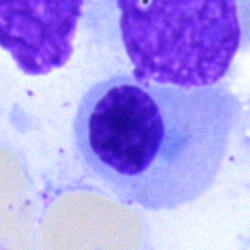

Specimen: bone marrow aspirate smear.
Classification: nucleated red blood cell.
Lineage: erythroid.